Bone marrow aspirate smear: 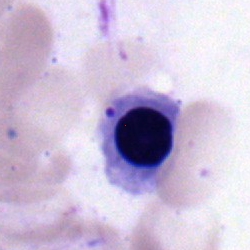
Classification: erythroblast.